Bone marrow smear
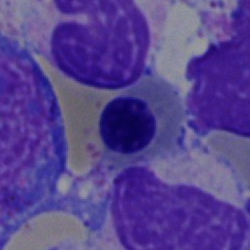
Specimen: bone marrow smear.
Morphological class: normoblast.